Single-cell crop. Bone marrow aspirate smear: 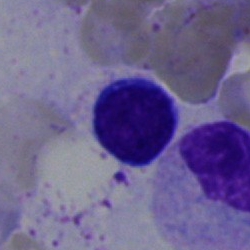 A lymphocyte.